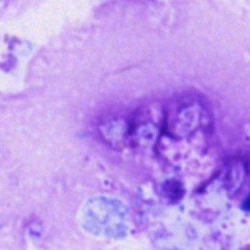

Impression → artifact.